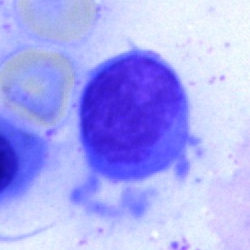

The classification is lymphocyte.